Image size 250×250. Bone marrow smear.
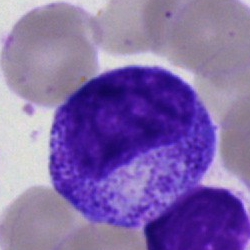Q: Identify the cell.
A: Progranulocyte.